Bone marrow smear:
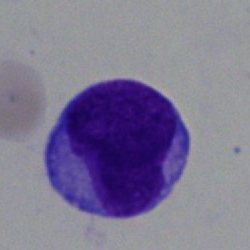
Morphology consistent with a blast cell.